Cropped around one cell. Brightfield, 40× oil-immersion objective. Bone marrow aspirate smear — 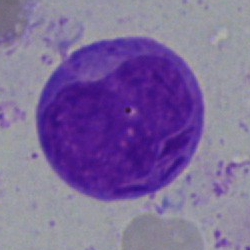 Q: Which cell type is shown here?
A: This is a blast.